Bone marrow aspirate smear:
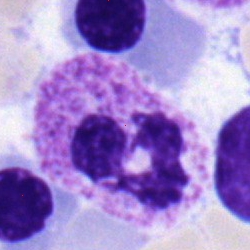The cell type is neutrophil (segmented).